Bone marrow aspirate smear · 40× oil immersion:
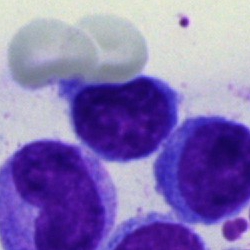 Showing a lymphocyte.